Cell of interest centered in the field · 40× oil immersion · bone marrow aspirate smear — 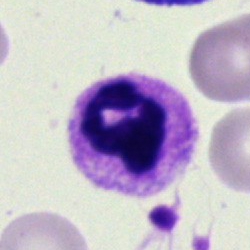The cell shown is a segmented neutrophil.